Bone marrow aspirate smear.
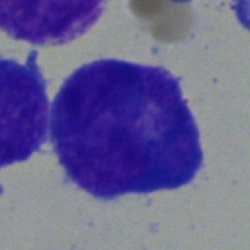Morphology — blast.